Image size 250×250 · bone marrow aspirate smear
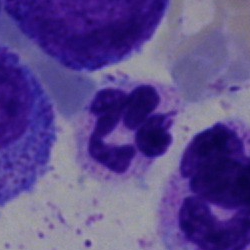Morphological class: segmented neutrophil.